Image size 250×250; bone marrow smear; MGG-stained: 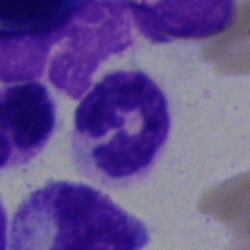
The classification is neutrophil (segmented).